Bone marrow smear · field centered on one cell · Pappenheim-stained.
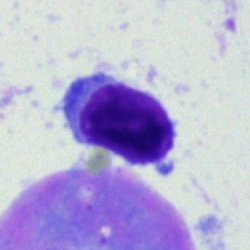

A lymphocyte.